250 by 250 pixels. Bone marrow smear — 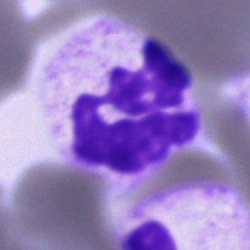

Cell at the center identified as a polymorphonuclear neutrophil.